Bone marrow smear
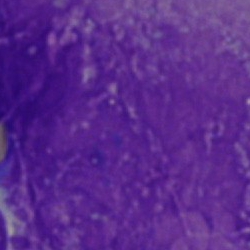

An artefact.